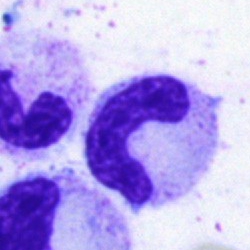Q: Identify the cell.
A: This is a stab cell.